Bone marrow smear.
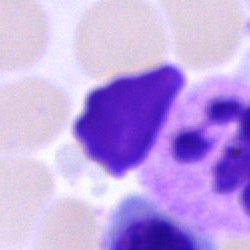 Specimen: bone marrow aspirate smear.
Morphological class: segmented neutrophil.
Lineage: myeloid.